Brightfield microscopy, 40× oil immersion · bone marrow aspirate smear · image size 250×250 — 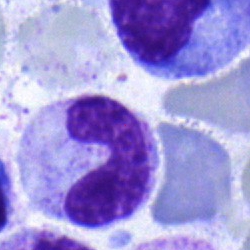 This is a band-form neutrophil.